Bone marrow aspirate smear.
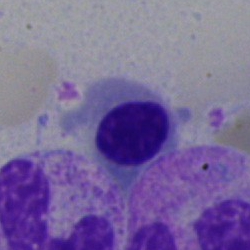 Q: Identify the cell.
A: An erythroblast.